Bone marrow aspirate smear.
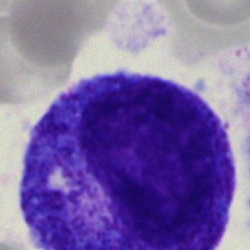

Morphology consistent with a progranulocyte.